Bone marrow aspirate smear · 40× objective, oil immersion: 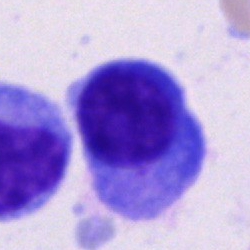Showing a plasma cell.